Bone marrow aspirate smear
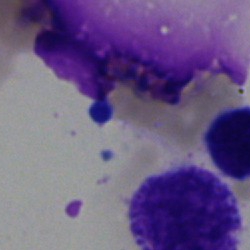

Q: What is shown here?
A: An artefact.